Bone marrow smear:
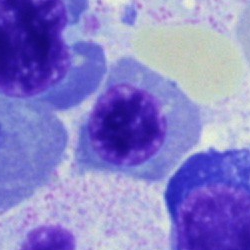Specimen: bone marrow smear.
Cell type: normoblast.
Lineage: erythroid.